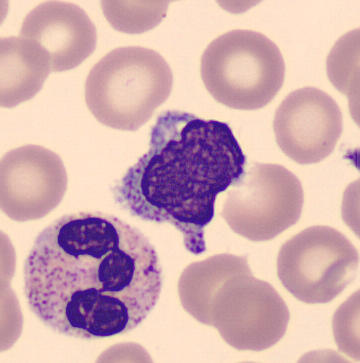

Cell at the center identified as a lymphocyte.